Bone marrow smear · MGG-stained — 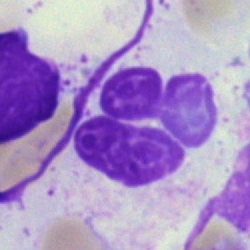 Artifact.